Bone marrow aspirate smear.
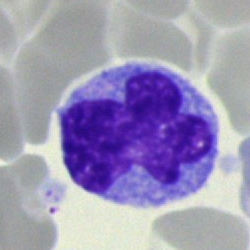 Specimen: bone marrow smear.
Cell type: monocyte.